Bone marrow smear; 250×250 px; 40× objective, oil immersion.
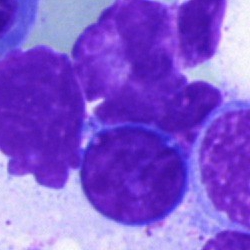
Showing a lymphocyte.